Bone marrow aspirate smear. May-Grünwald-Giemsa stain
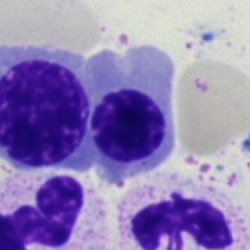

Cell type: nucleated red blood cell.